May-Grünwald-Giemsa/Pappenheim stain. Bone marrow smear:
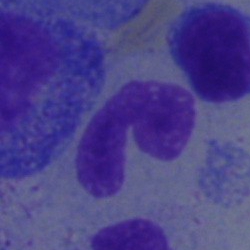Specimen: bone marrow aspirate smear.
Cell: band-form neutrophil.